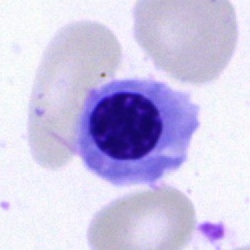

The cell shown is an erythroblast.